MGG-stained. Bone marrow aspirate smear.
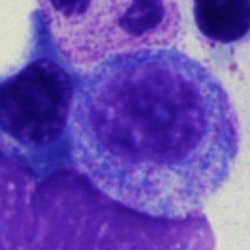Q: What cell is this?
A: A progranulocyte.